Bone marrow aspirate smear
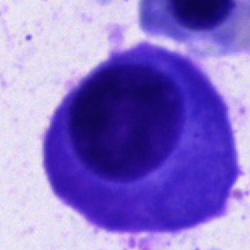
The cell shown is a plasmacyte.